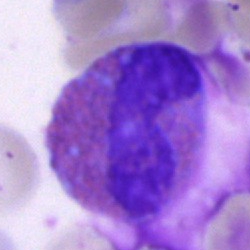

Impression — eosinophil.